Bone marrow smear
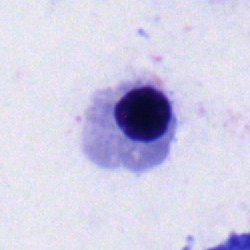
An erythroblast.